Bone marrow aspirate smear: 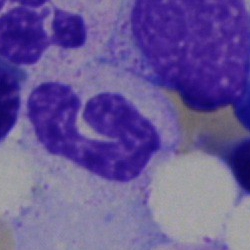Segmented neutrophil.